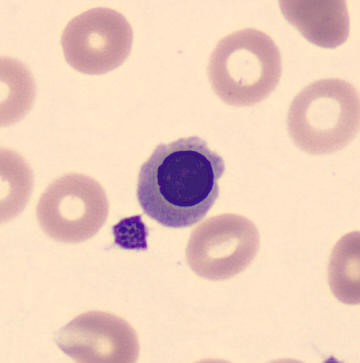
Impression — erythroblast.

Image size 360×363 · peripheral blood smear · cell of interest centered in the field.